Single-cell crop. Bone marrow aspirate smear.
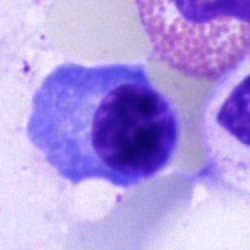

A plasma cell.